Peripheral blood film: 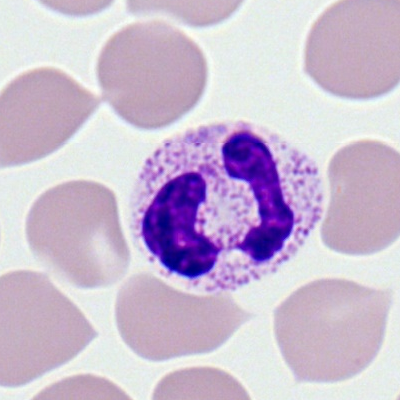Morphology → segmented neutrophil.